Brightfield, 40× oil-immersion objective · bone marrow smear · cell of interest centered in the field: 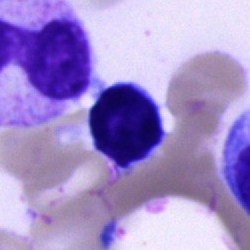 Q: Identify the cell.
A: It is a lymphocyte.